Bone marrow aspirate smear:
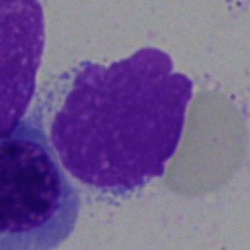

Showing an artefact.